Pappenheim-stained · bone marrow smear · 40× oil immersion — 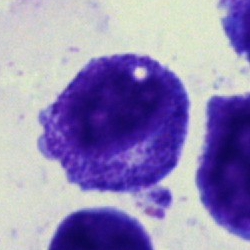 Morphology consistent with a proerythroblast.